Bone marrow aspirate smear.
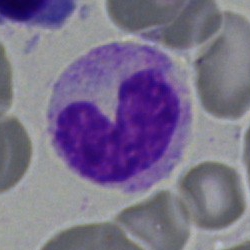

Classification = band-form neutrophil.